Bone marrow smear.
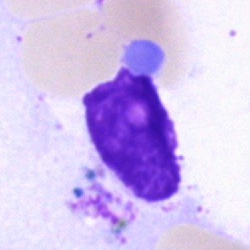 A lymphocyte.